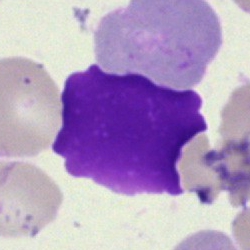 Showing an artefact.